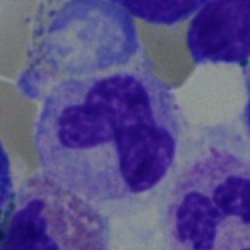A stab cell on a bone marrow smear.